Bone marrow aspirate smear; Pappenheim-stained; 250×250 px: 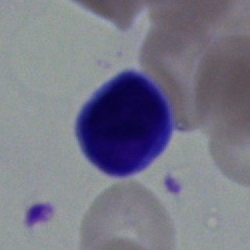 Showing a lymphocyte.